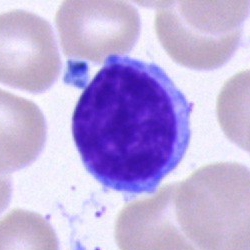
Lymphocyte.